Peripheral blood smear; Romanowsky-type stain.
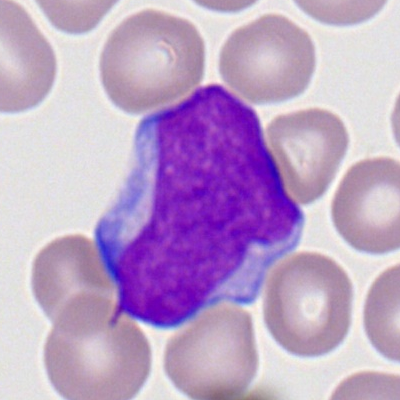 The cell shown is a myeloid blast.